Bone marrow aspirate smear
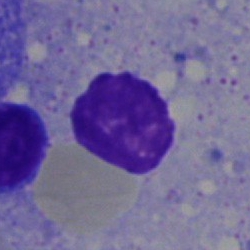 Morphological class — artifact.